Bone marrow smear: 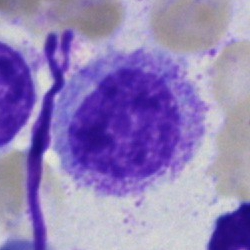 Morphological class = myelocyte.